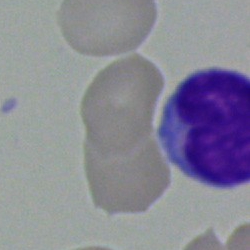

Cell = lymphocyte.